40× oil immersion · bone marrow smear
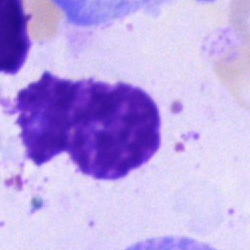 Cell type = artefact.